Peripheral blood film
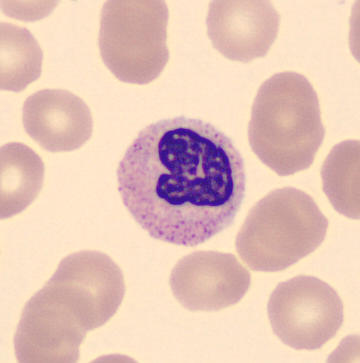Identified as a neutrophil (segmented).